Bone marrow aspirate smear.
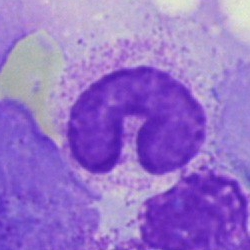

Morphological class — stab cell.